Bone marrow smear:
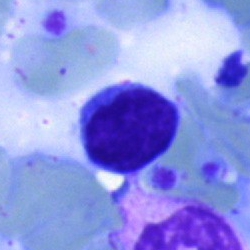

Morphology → lymphocyte.